Brightfield microscopy, 40× oil immersion · bone marrow smear
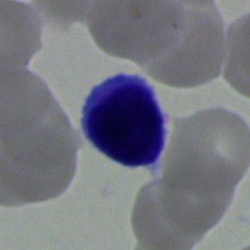
Cell: lymphocyte.